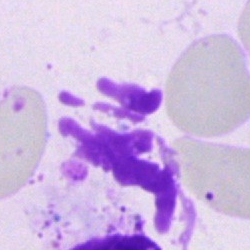
Cell type: artifact.